Bone marrow aspirate smear; image size 250×250: 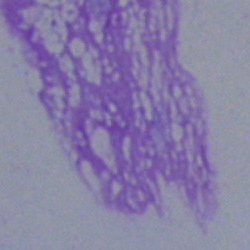Artefact.